250×250 · bone marrow smear — 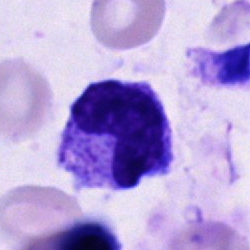 The morphological class is unidentifiable cell.